Bone marrow aspirate smear
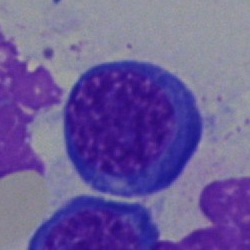 Cell type — nucleated red cell.